Brightfield microscopy, 40× oil immersion. Bone marrow smear
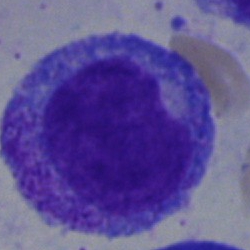

Specimen: bone marrow aspirate smear.
Cell type: progranulocyte.